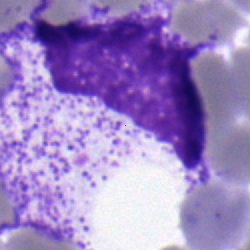
Bone marrow aspirate smear, cell at the center — metamyelocyte.